Pappenheim-stained. 250 by 250 pixels. Bone marrow smear — 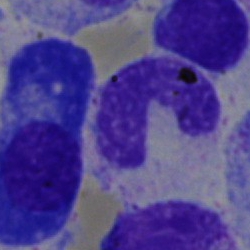{"cell_type": "band neutrophil"}